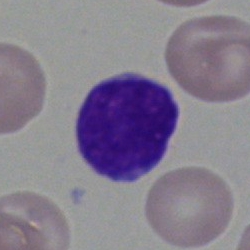 Classification: lymphocyte.